Bone marrow aspirate smear
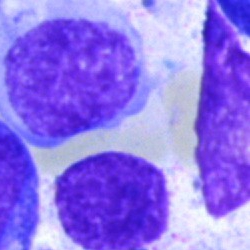Q: Identify the cell.
A: This is a lymphocyte.